Bone marrow aspirate smear
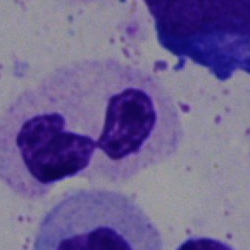This is a segmented neutrophil.